Peripheral blood film: 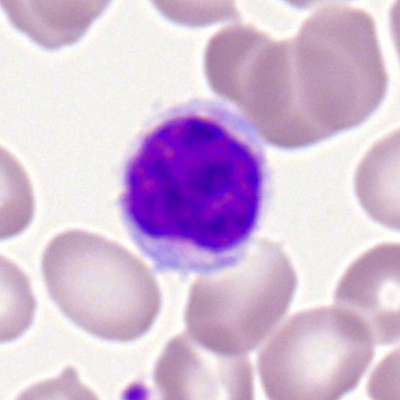{"cell_type": "typical lymphocyte", "lineage": "lymphoid"}